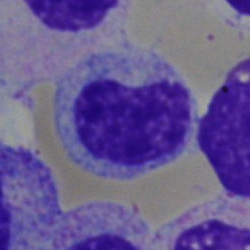
Lymphocyte.